Bone marrow smear. Pappenheim-stained
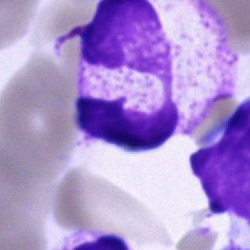
Specimen: bone marrow smear.
Classification: polymorphonuclear neutrophil.
Lineage: myeloid.